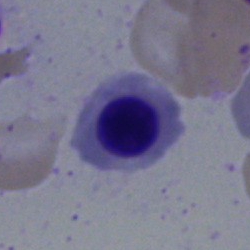Specimen: bone marrow aspirate smear.
Cell type: normoblast.